Peripheral blood film: 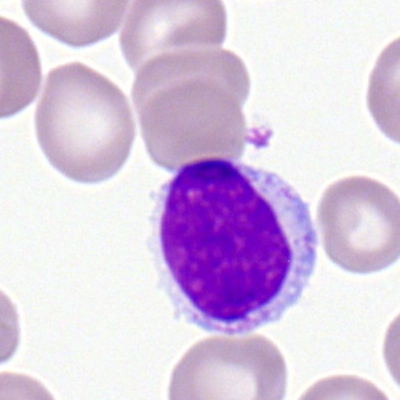
{"cell_type": "typical lymphocyte"}